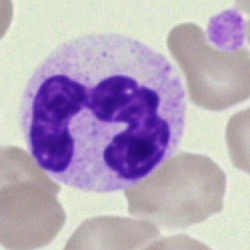

The cell shown is a polymorphonuclear neutrophil.